Brightfield microscopy, 40× oil immersion · bone marrow aspirate smear · cell of interest centered in the field
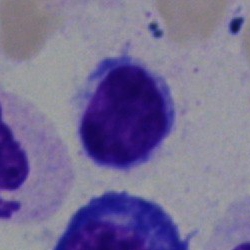Cell at the center identified as a lymphocyte.